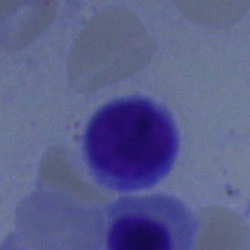

Q: What cell is this?
A: This is a lymphocyte.